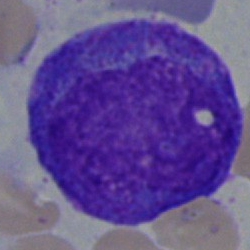

The classification is promyelocyte.